100× oil immersion. Peripheral blood film
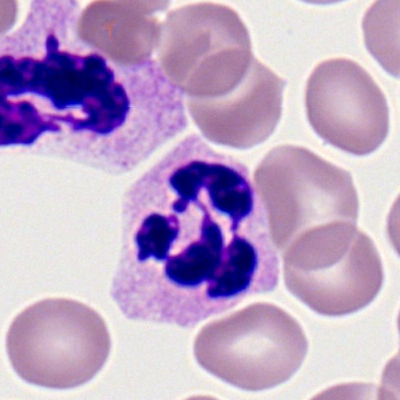
Q: What is shown here?
A: This is a segmented neutrophil.